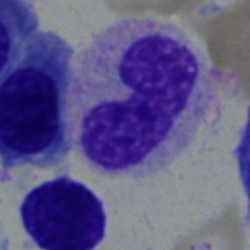
The cell shown is a neutrophil (band).